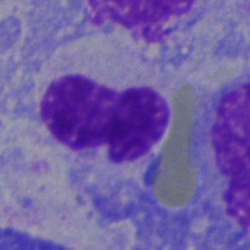

Bone marrow smear showing a polymorphonuclear neutrophil.